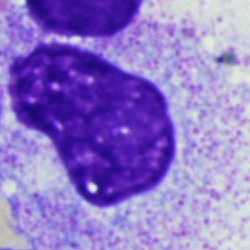

Morphology → artefact.